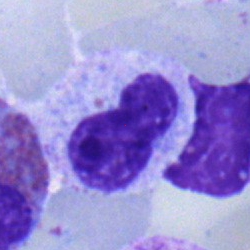
Specimen: bone marrow smear.
Cell type: metamyelocyte.
Lineage: myeloid.